Bone marrow aspirate smear · 40× objective, oil immersion
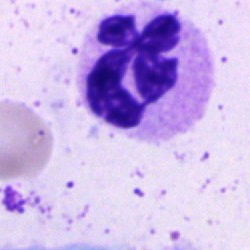
Specimen: bone marrow smear.
Classification: polymorphonuclear neutrophil.
Lineage: myeloid.